Bone marrow smear · Pappenheim-stained:
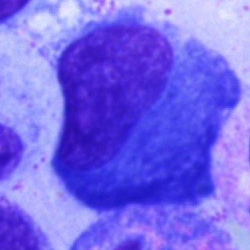{"cell_type": "plasma cell", "lineage": "lymphoid"}